Bone marrow smear: 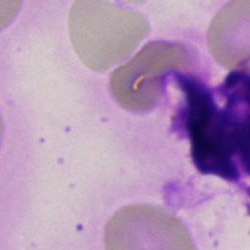 The cell shown is an artefact.